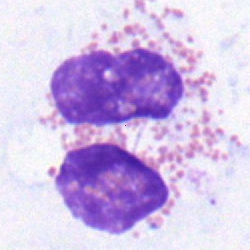

Bone marrow smear showing an eosinophilic granulocyte.